Bone marrow aspirate smear: 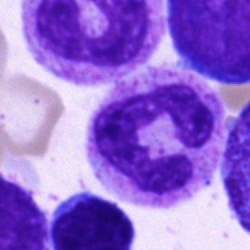Morphological class: neutrophil (segmented).